Brightfield microscopy, 40× oil immersion. Bone marrow aspirate smear.
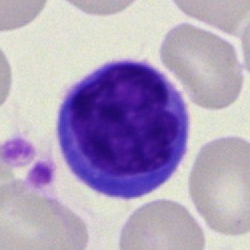

A lymphocyte.